Bone marrow aspirate smear · field centered on one cell
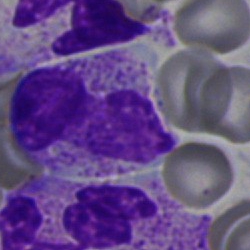
Cell: neutrophil (band).